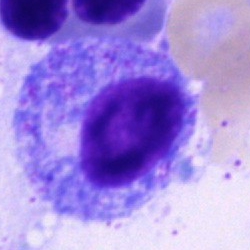 Cell type = promyelocyte.